Image size 250×250. Bone marrow aspirate smear:
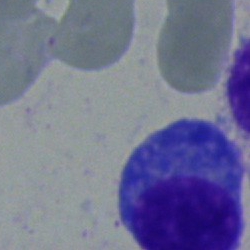
The cell shown is a plasmacyte.